Bone marrow aspirate smear.
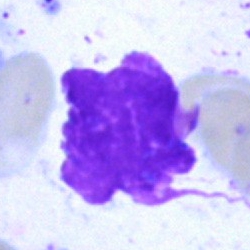
Morphology → artifact.